Bone marrow smear: 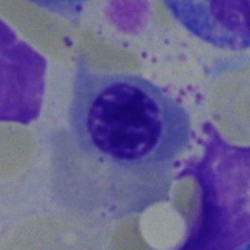Normoblast.